Image size 250×250; brightfield, 40× oil-immersion objective; bone marrow aspirate smear
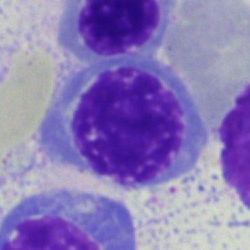
Specimen: bone marrow aspirate smear.
Classification: erythroblast.